250 by 250 pixels · bone marrow aspirate smear — 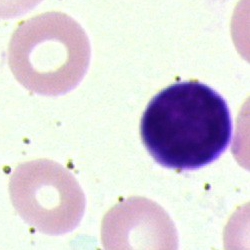
Cell = artefact.